Peripheral blood smear:
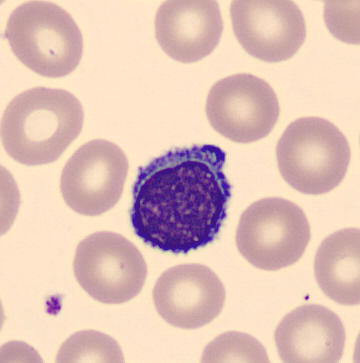 Lymphocyte.